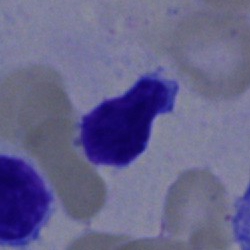
The cell shown is a lymphocyte.